Bone marrow smear; 40× objective, oil immersion — 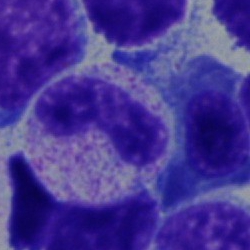 Impression → band-form neutrophil.